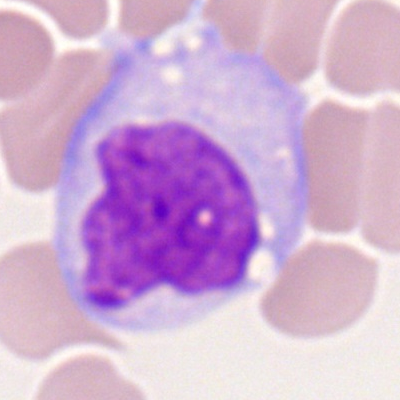
The cell is monocyte.